Bone marrow aspirate smear · 250×250:
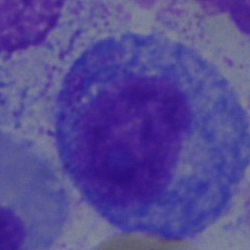The cell shown is a promyelocyte.